Bone marrow smear:
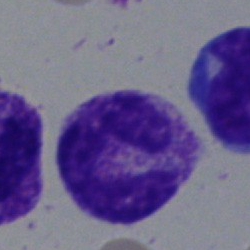Showing a polymorphonuclear neutrophil.